250×250 px; MGG-stained; bone marrow smear
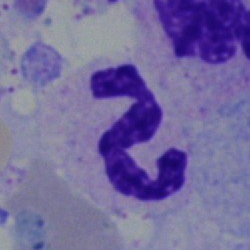

This is a neutrophil (segmented).